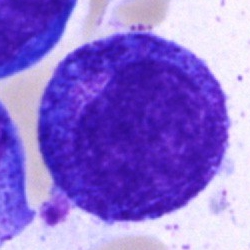

Morphological class = progranulocyte.